40× objective, oil immersion. Bone marrow aspirate smear: 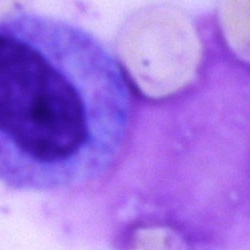

Cell: artifact.